Bone marrow smear
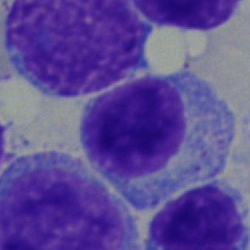Q: What cell is this?
A: A lymphocyte.